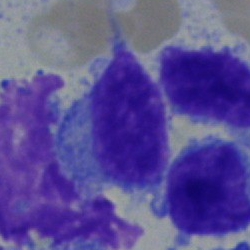 Bone marrow aspirate smear, cell at the center — lymphocyte.